Brightfield, 40× oil-immersion objective; bone marrow aspirate smear: 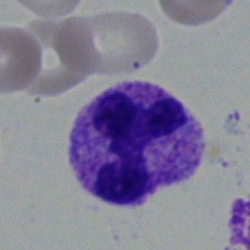
The morphological class is neutrophil (segmented).